Bone marrow aspirate smear:
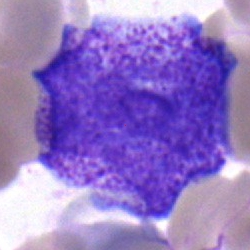

Q: Which cell type is shown here?
A: A blast.